250×250. 40× oil immersion. Bone marrow aspirate smear.
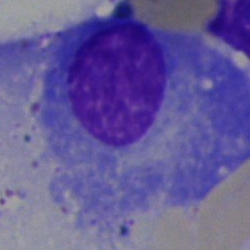
Showing a plasma cell.